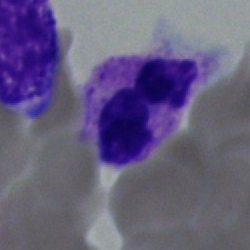 Q: What is the morphological classification of this cell?
A: This is a polymorphonuclear neutrophil.